Brightfield, 40× oil-immersion objective; bone marrow aspirate smear.
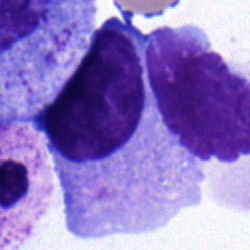
Lymphocyte.